Pappenheim-stained; bone marrow aspirate smear; 40× oil immersion:
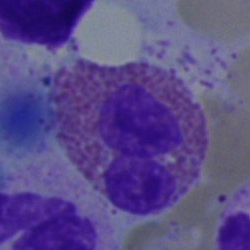The morphological class is eosinophil.